Bone marrow smear; image size 250×250 — 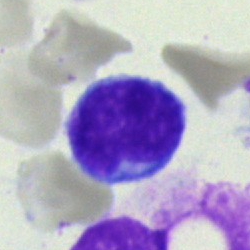

The morphological class is blast.